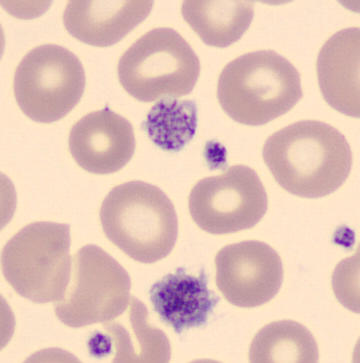 Peripheral blood smear showing a thrombocyte.